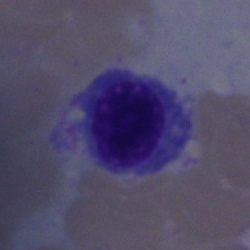

Q: What cell is this?
A: It is a nucleated red blood cell.